Bone marrow aspirate smear:
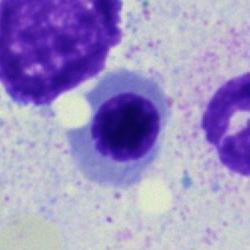Impression — nucleated red cell.